Bone marrow smear; 250×250:
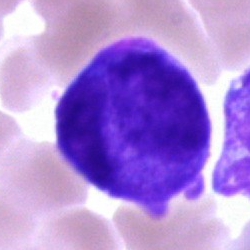Q: What is shown here?
A: Blast cell.